Bone marrow smear
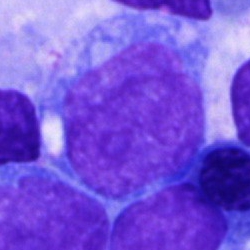 Impression — blast cell.